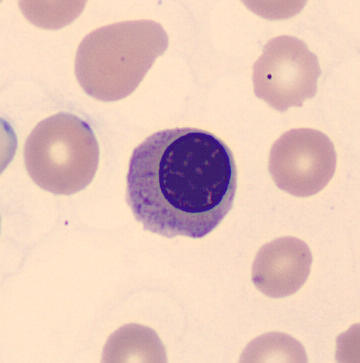
Impression — nucleated red blood cell. Acquisition: Peripheral blood smear.